Bone marrow aspirate smear; image size 250×250:
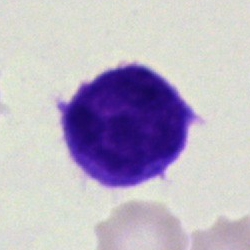

Classification: blast.